250 by 250 pixels. Bone marrow smear
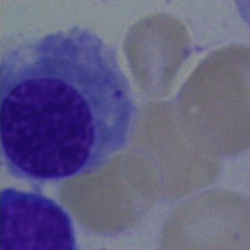 Impression — normoblast.